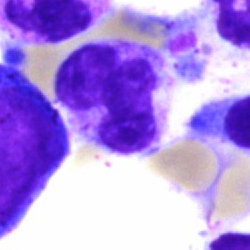

Q: What is the morphological classification of this cell?
A: Neutrophil (segmented).